40× objective, oil immersion; May-Grünwald-Giemsa/Pappenheim stain; bone marrow aspirate smear.
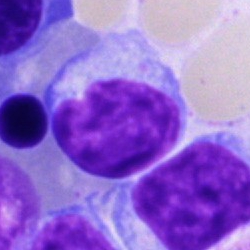Morphology consistent with a lymphocyte.